Bone marrow aspirate smear · field centered on one cell — 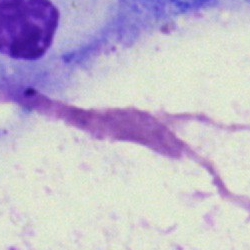 The cell type is artefact.